Brightfield microscopy, 40× oil immersion. Bone marrow smear
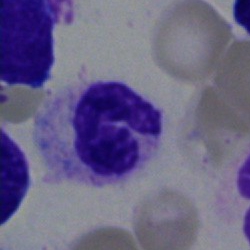

This is a segmented neutrophil.